MGG-stained · bone marrow aspirate smear
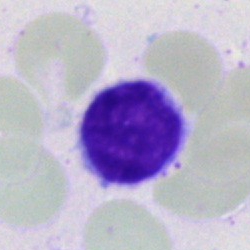Cell type = lymphocyte.